Bone marrow smear: 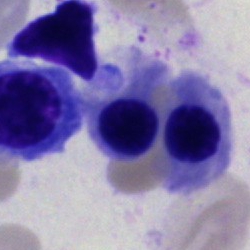
This is an erythroblast.